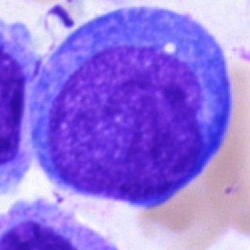

Q: What is shown here?
A: It is a blast.